Image size 250×250; bone marrow smear:
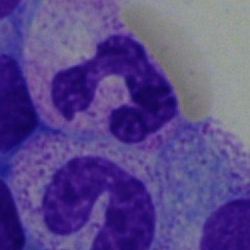

Polymorphonuclear neutrophil.